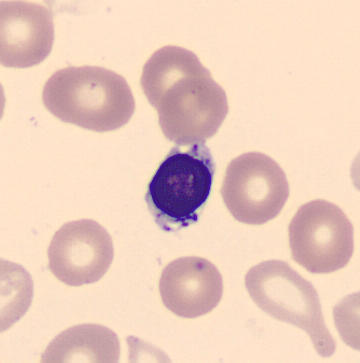

Specimen: peripheral blood smear.
Classification: erythroblast.
Lineage: erythroid.